Bone marrow smear — 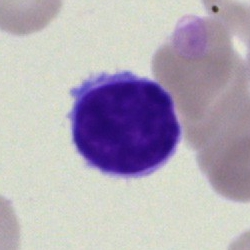

Q: What cell is this?
A: It is a lymphocyte.